Bone marrow smear: 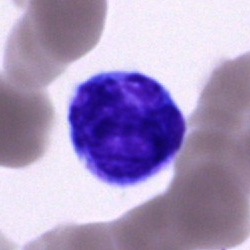 Q: What is shown here?
A: Lymphocyte.